Bone marrow smear — 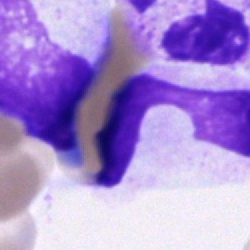
Classification — unidentifiable cell.